Bone marrow smear:
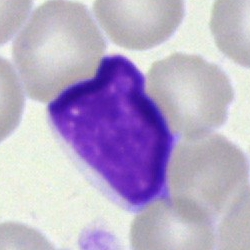Classification = blast.